Image size 250×250; bone marrow aspirate smear: 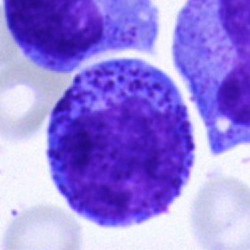Classification: promyelocyte.